Bone marrow aspirate smear. 250 by 250 pixels. Brightfield microscopy, 40× oil immersion
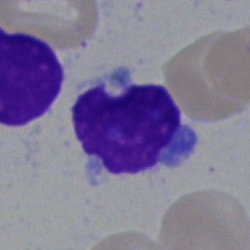
Q: What type of cell is this?
A: A lymphocyte.